Pappenheim-stained · bone marrow aspirate smear · image size 250×250
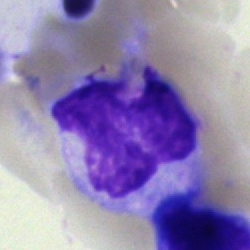

The cell shown is an artefact.